Cropped around one cell · peripheral blood smear.
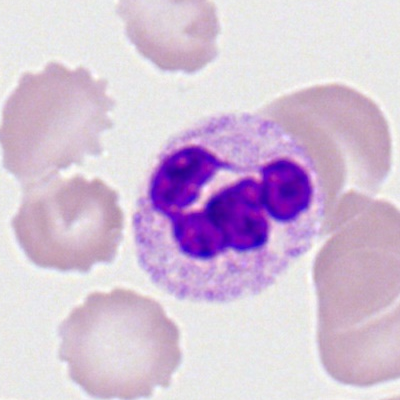 Q: What type of cell is this?
A: This is a segmented neutrophil.